Bone marrow aspirate smear — 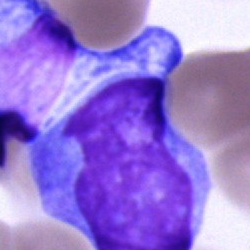 A blast cell.